Bone marrow smear; 40× objective, oil immersion: 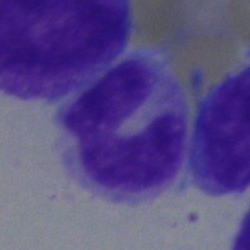 Q: What is shown here?
A: This is a band neutrophil.